Bone marrow smear.
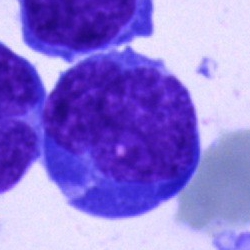Morphology — blast.